May-Grünwald-Giemsa/Pappenheim stain · 250 by 250 pixels · bone marrow smear
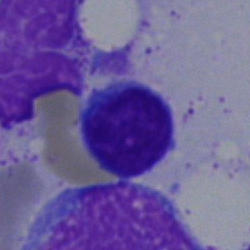

Morphology → lymphocyte.